Bone marrow aspirate smear
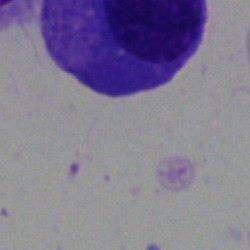Q: What is shown here?
A: An unidentifiable cell.